40× oil immersion. Bone marrow aspirate smear: 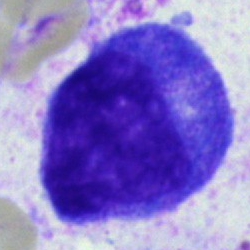
{"cell_type": "progranulocyte", "lineage": "myeloid"}